250 by 250 pixels; bone marrow smear: 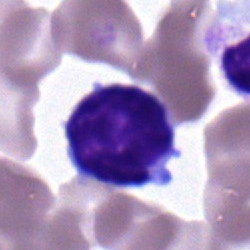

Specimen: bone marrow aspirate smear.
Classification: lymphocyte.
Lineage: lymphoid.